Image size 250×250 · bone marrow smear.
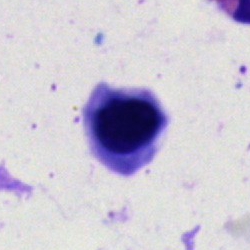

The cell type is erythroblast.